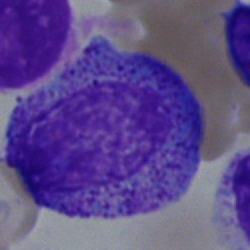
The cell shown is a promyelocyte.